Bone marrow smear:
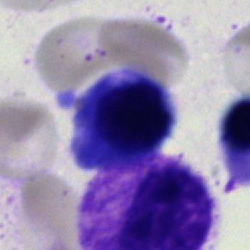Cell at the center identified as an erythroblast.